40× oil immersion. Bone marrow aspirate smear. Cropped around one cell:
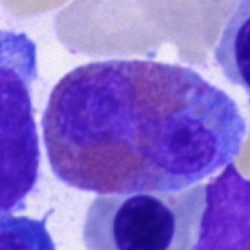 Showing an eosinophilic granulocyte.